Cropped around one cell · brightfield, 40× oil-immersion objective · bone marrow aspirate smear:
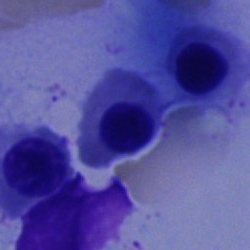 The classification is erythroblast.